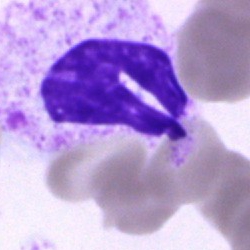
The cell shown is a neutrophil (segmented).